Peripheral blood film. Cell of interest centered in the field. 400×400 px: 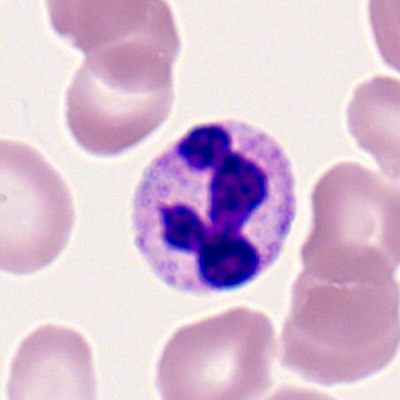
Morphological class: polymorphonuclear neutrophil.